Bone marrow aspirate smear:
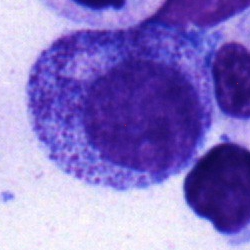
A promyelocyte.